Bone marrow smear. MGG-stained — 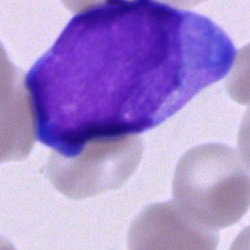
Q: What is the morphological classification of this cell?
A: Blast.